Bone marrow aspirate smear; Pappenheim-stained:
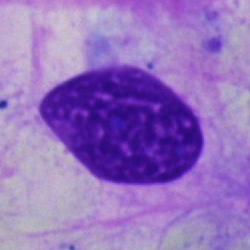 {"cell_type": "artefact"}